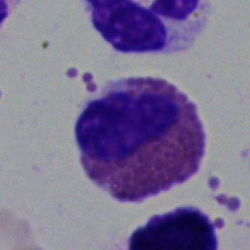

Specimen: bone marrow aspirate smear.
Morphological class: eosinophil.
Lineage: myeloid.